Brightfield microscopy, 40× oil immersion; bone marrow smear; 250×250.
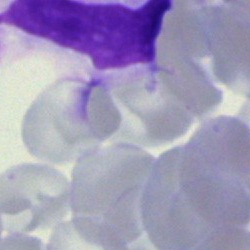The cell shown is an artefact.